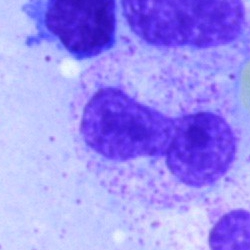 Showing a band-form neutrophil.